Bone marrow smear; cropped around one cell: 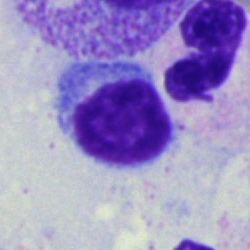
Cell at the center identified as a lymphocyte.